250×250 · cell of interest centered in the field · bone marrow smear
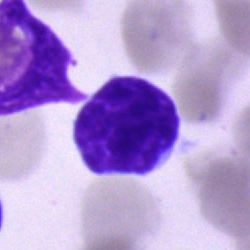Cell at the center identified as a lymphocyte.